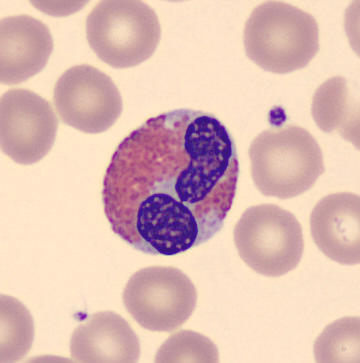

Cell of interest centered in the field; peripheral blood smear; CellaVision DM96 digital cell image.
Showing an eosinophilic granulocyte.